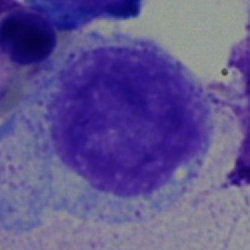

Specimen: bone marrow aspirate smear.
Morphological class: myelocyte.